Bone marrow smear: 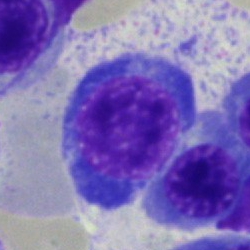
The cell type is nucleated red cell.